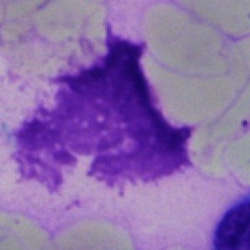
{"cell_type": "artefact"}